Bone marrow aspirate smear — 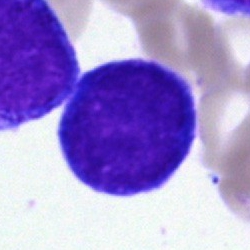

The cell type is blast cell.